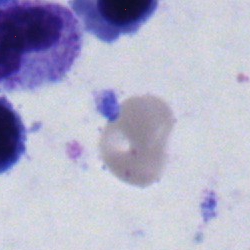
Specimen: bone marrow aspirate smear.
Morphological class: nucleated red cell.
Lineage: erythroid.